Bone marrow aspirate smear · May-Grünwald-Giemsa stain
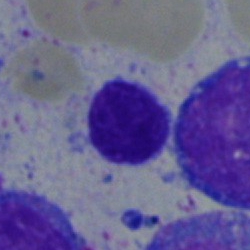
Classification = lymphocyte.